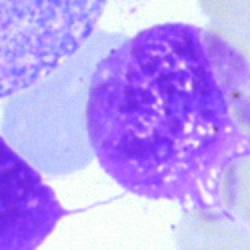

Bone marrow smear showing an artefact.